Bone marrow aspirate smear
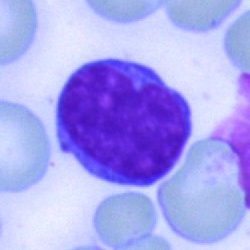 Lymphocyte.